Bone marrow aspirate smear.
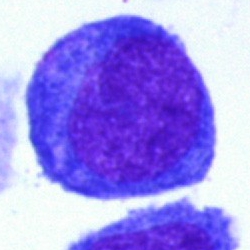 Cell = blast cell.